40× objective, oil immersion; bone marrow aspirate smear; 250×250
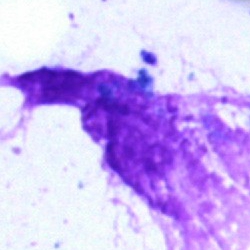
The cell shown is an artifact.